Peripheral blood smear:
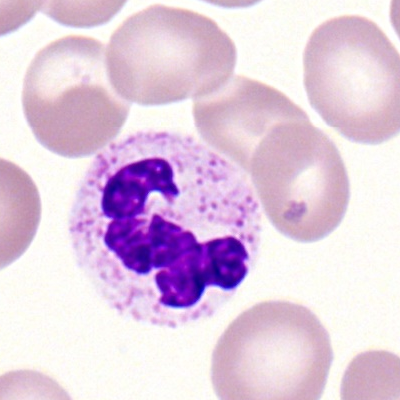 This is a segmented neutrophil.